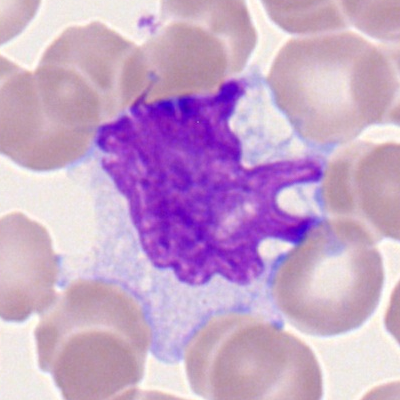
The classification is monocyte.